Bone marrow smear; field centered on one cell: 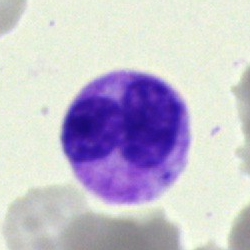A neutrophil (band).